Bone marrow smear; 40× oil immersion: 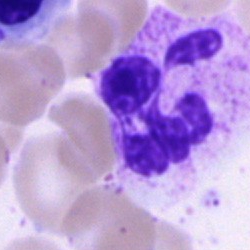 The classification is segmented neutrophil.